Brightfield, 40× oil-immersion objective · bone marrow smear · cell of interest centered in the field.
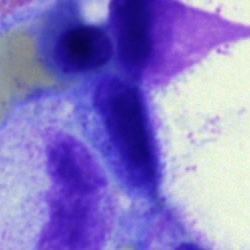

Morphology — unidentifiable cell.